Bone marrow smear — 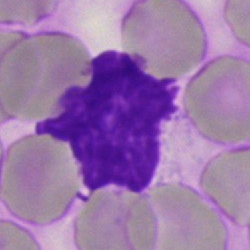{"cell_type": "artifact"}